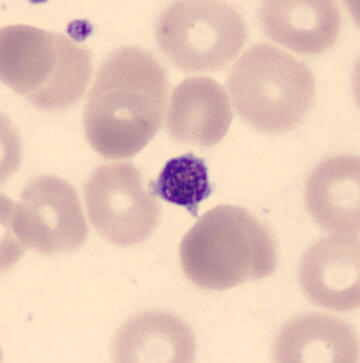

Morphological class: thrombocyte.
Acquisition: Peripheral blood smear.